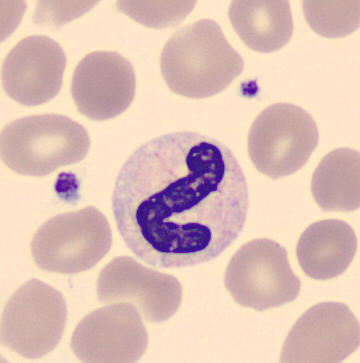

Specimen: peripheral blood film.
Cell: band-form neutrophil.
Lineage: myeloid.